250×250 px. Bone marrow aspirate smear. May-Grünwald-Giemsa stain.
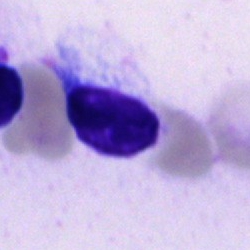
Morphology → lymphocyte.